Peripheral blood film · Romanowsky-type stain · 100× oil immersion, 14.14 px/µm
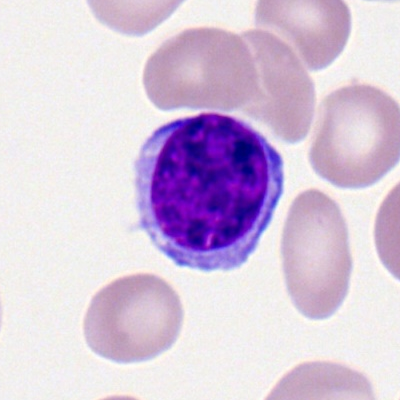

Morphology consistent with a lymphocyte.